250×250 · bone marrow smear · field centered on one cell:
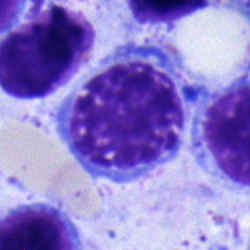

This is an erythroblast.